250 by 250 pixels. Pappenheim-stained. Bone marrow aspirate smear: 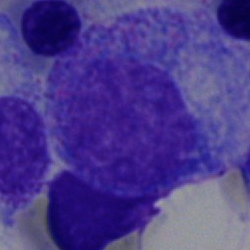
Q: Which cell type is shown here?
A: It is a promyelocyte.